Bone marrow smear · 250 by 250 pixels — 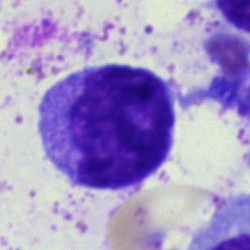The cell type is monocyte.